Bone marrow aspirate smear:
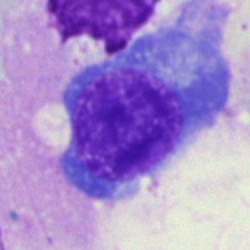

Impression → nucleated red blood cell.